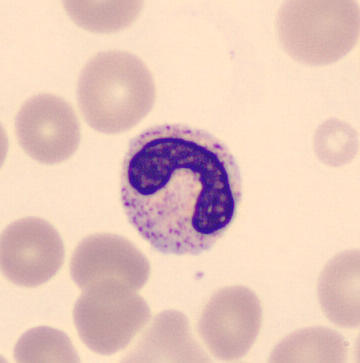Cell: band-form neutrophil.

Preparation: Peripheral blood film.